Bone marrow smear — 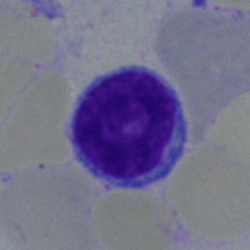
Showing a lymphocyte.